Bone marrow aspirate smear: 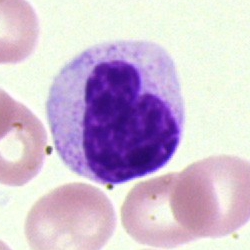 Q: What type of cell is this?
A: This is a monocyte.